Bone marrow aspirate smear:
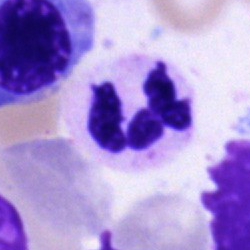

Q: What cell is this?
A: It is a polymorphonuclear neutrophil.